Bone marrow aspirate smear — 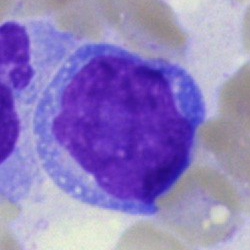Q: What cell is this?
A: Blast cell.